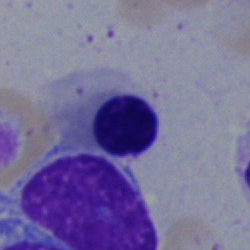
Single-cell crop from a bone marrow smear: erythroblast.